Bone marrow smear
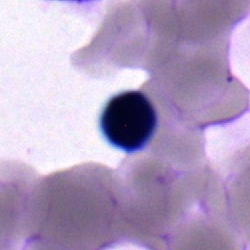
Cell type — lymphocyte.